Bone marrow smear; single-cell crop.
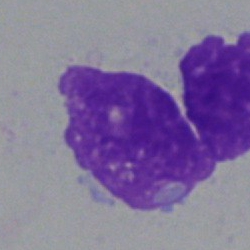

Cell at the center identified as an artefact.